Bone marrow smear; May-Grünwald-Giemsa stain; single-cell crop:
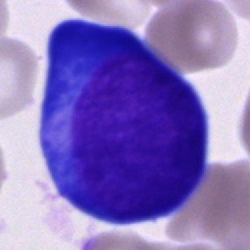
Cell at the center identified as a proerythroblast.